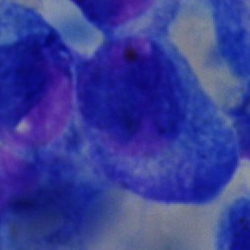
Q: What is the morphological classification of this cell?
A: This is a plasma cell.